Image size 250×250 · bone marrow aspirate smear · 40× oil immersion
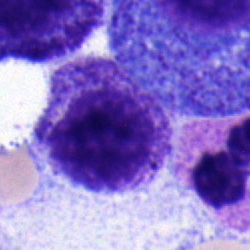

Morphological class = myelocyte.